Romanowsky-stained · M8 digital microscope (Precipoint), 100× oil immersion · peripheral blood film
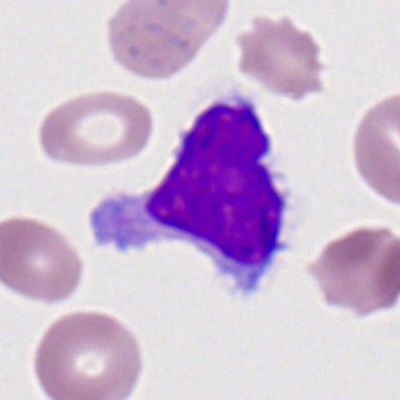Specimen: peripheral blood film.
Classification: lymphocyte.